Pappenheim-stained; bone marrow aspirate smear — 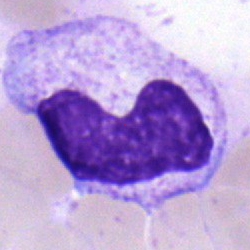 Band-form neutrophil.